Bone marrow smear · 250×250 px:
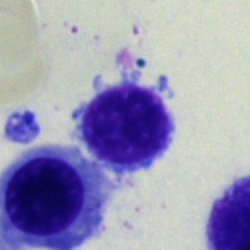Morphology — lymphocyte.